Bone marrow smear: 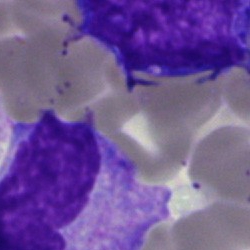

Morphological class = monocyte.